250×250. Brightfield microscopy, 40× oil immersion. Bone marrow smear
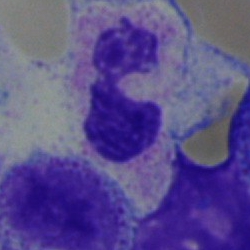Neutrophil (segmented).